Bone marrow aspirate smear:
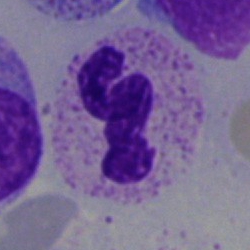
The cell shown is a polymorphonuclear neutrophil.